Bone marrow smear. 40× objective, oil immersion.
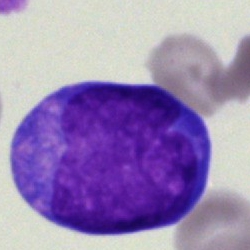
{"cell_type": "blast cell"}